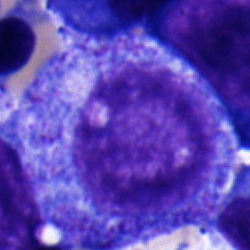Specimen: bone marrow smear.
Morphological class: promyelocyte.
Lineage: myeloid.